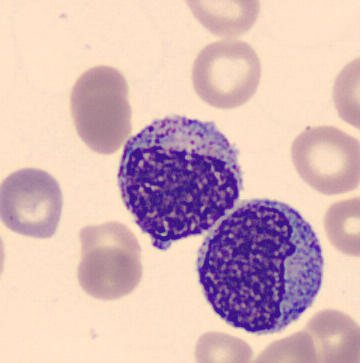
Cell type = myelocyte.
Acquisition: May Grünwald-Giemsa stain. Field centered on one cell. Peripheral blood film.